Peripheral blood smear. Cell of interest centered in the field. Image size 400×400.
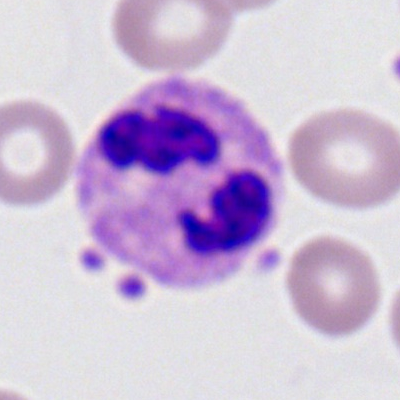Q: What is shown here?
A: This is a neutrophil (segmented).